Peripheral blood smear
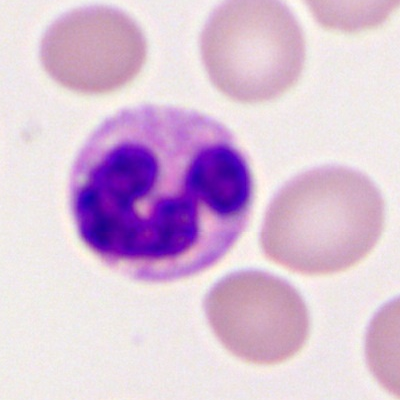

The cell type is segmented neutrophil.